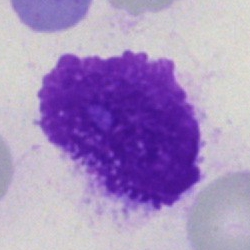Bone marrow aspirate smear, cell at the center — artefact.